250×250 px; bone marrow aspirate smear: 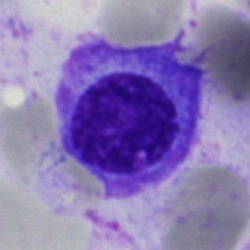The cell is plasmacyte.